Bone marrow aspirate smear.
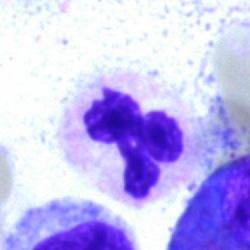 Cell type: neutrophil (segmented).